Bone marrow aspirate smear; 250 by 250 pixels; Pappenheim-stained — 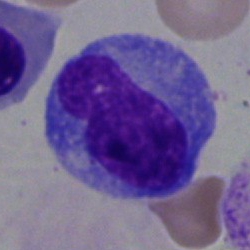

Q: Identify the cell.
A: Lymphocyte.